Peripheral blood film
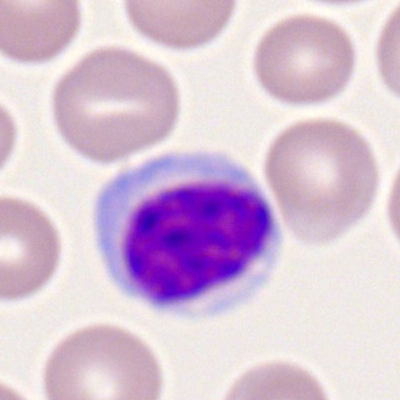 Typical lymphocyte.